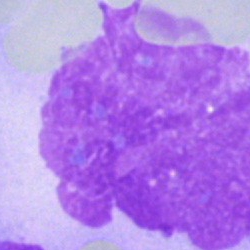Specimen: bone marrow smear.
Classification: artifact.